Bone marrow smear
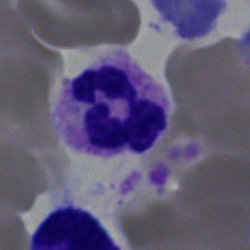

Morphological class: polymorphonuclear neutrophil.